Single-cell crop. Bone marrow aspirate smear. Pappenheim-stained — 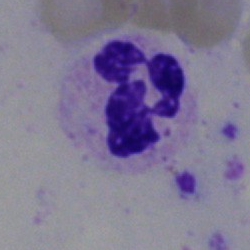

A segmented neutrophil.